Bone marrow aspirate smear:
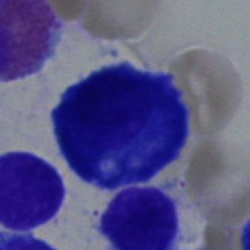 Morphological class — plasma cell.